Bone marrow smear · Pappenheim-stained · field centered on one cell:
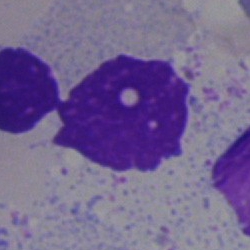

Artifact.